Bone marrow smear — 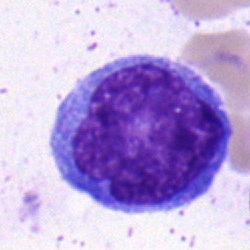 Classification = blast cell.